Bone marrow smear — 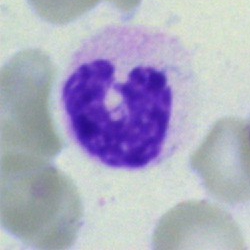
A segmented neutrophil.